Bone marrow smear
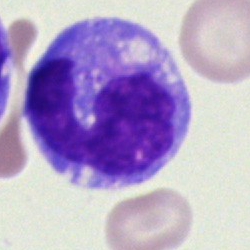 Q: What type of cell is this?
A: This is a monocyte.